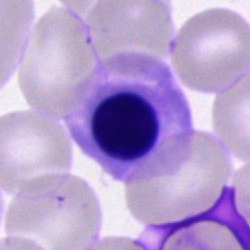 Cell — nucleated red cell.